Bone marrow smear: 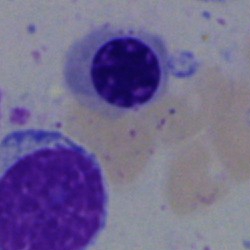 Specimen: bone marrow smear.
Morphological class: normoblast.
Lineage: erythroid.